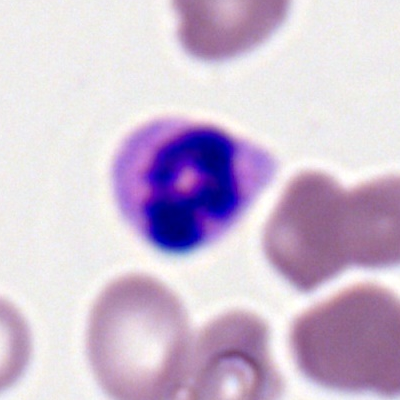 Polymorphonuclear neutrophil.